Brightfield microscopy, 40× oil immersion. Bone marrow smear. May-Grünwald-Giemsa stain:
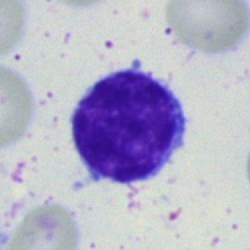
Morphology — lymphocyte.